Bone marrow smear:
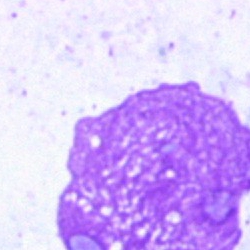

This is an artifact.